250×250 px. Bone marrow smear — 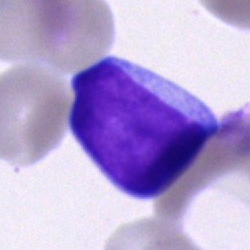

Morphology consistent with a blast.